Bone marrow smear. MGG-stained. 250×250:
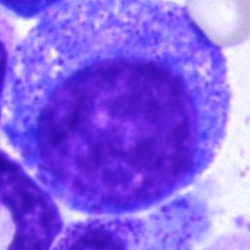 Specimen: bone marrow smear.
Morphological class: promyelocyte.
Lineage: myeloid.